Bone marrow aspirate smear.
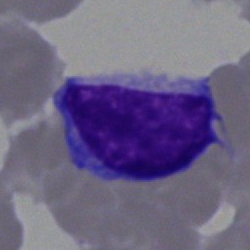

{"cell_type": "lymphocyte", "lineage": "lymphoid"}